Bone marrow aspirate smear · Pappenheim-stained.
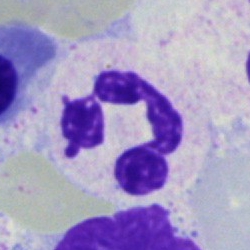Morphological class — neutrophil (segmented).